Bone marrow smear; 250×250.
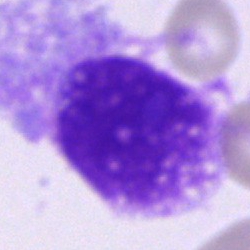Q: What is shown here?
A: Artefact.